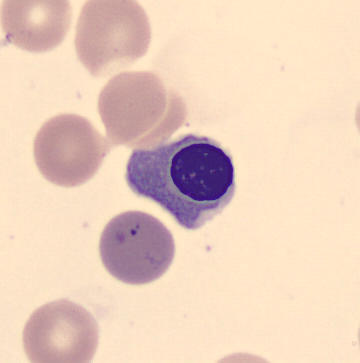

Morphology consistent with an erythroblast.
Image: May Grünwald-Giemsa stain. Field centered on one cell. Peripheral blood smear.